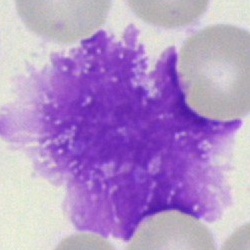Q: What is shown here?
A: This is an artefact.